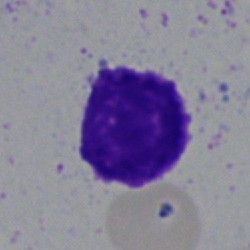 Impression → artifact.